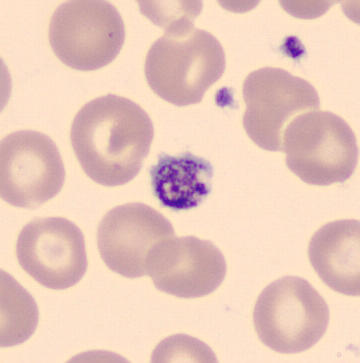Q: What is this?
A: This is a platelet.
Preparation: CellaVision DM96. MGG stain. Peripheral blood smear.